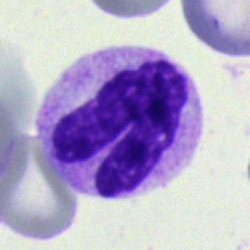 The cell is neutrophil (segmented).